Bone marrow aspirate smear; cropped around one cell; May-Grünwald-Giemsa stain — 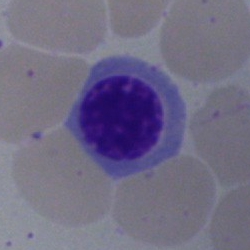
{"cell_type": "normoblast"}